Bone marrow smear · 250 by 250 pixels — 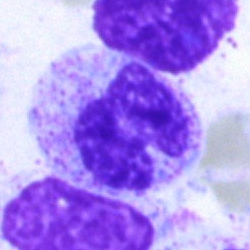

Cell: band neutrophil.